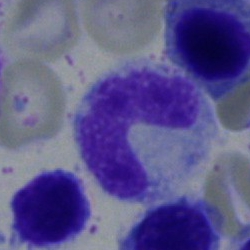

Specimen: bone marrow aspirate smear.
Classification: band-form neutrophil.
Lineage: myeloid.